Peripheral blood film — 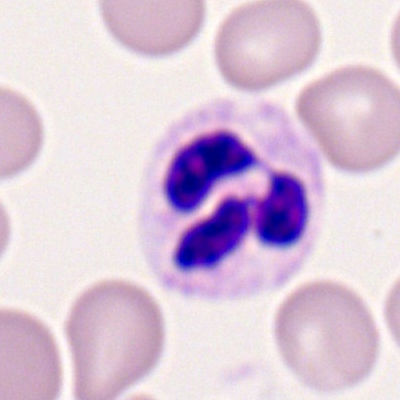 A segmented neutrophil.